Bone marrow aspirate smear. Cropped around one cell:
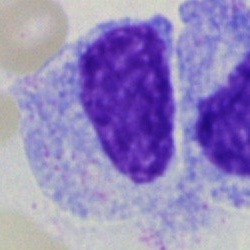

Classification: myelocyte.